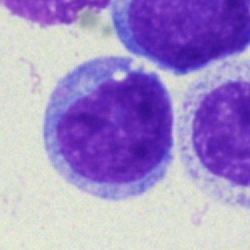Q: What is shown here?
A: A blast cell.